Bone marrow aspirate smear · 40× objective, oil immersion: 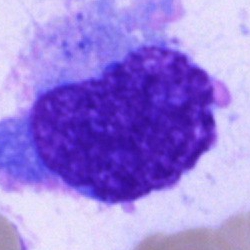

Cell type — artifact.